Cropped around one cell; May-Grünwald-Giemsa stain; bone marrow aspirate smear: 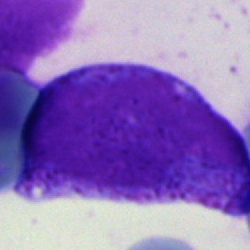

Classification: blast.